Bone marrow smear:
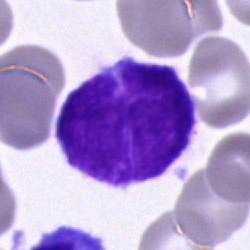 Showing a lymphocyte.